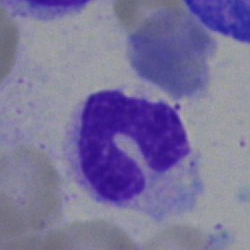 Showing a polymorphonuclear neutrophil.